Bone marrow aspirate smear · cropped around one cell.
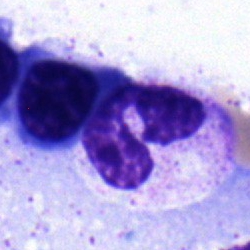 {"cell_type": "segmented neutrophil"}